Bone marrow smear:
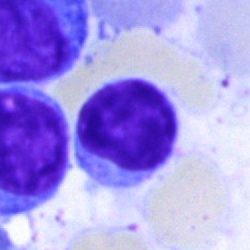 The cell type is artifact.